Bone marrow smear.
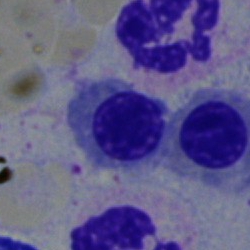

Nucleated red blood cell.